Bone marrow aspirate smear
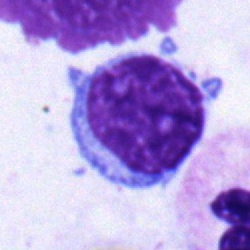Morphological class: lymphocyte.